Bone marrow smear. May-Grünwald-Giemsa stain. Cell of interest centered in the field — 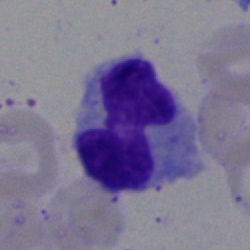 Cell — neutrophil (segmented).